Bone marrow smear · Pappenheim-stained
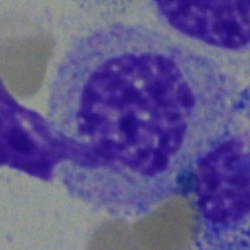Q: What type of cell is this?
A: It is a myelocyte.